250 by 250 pixels · bone marrow aspirate smear · field centered on one cell: 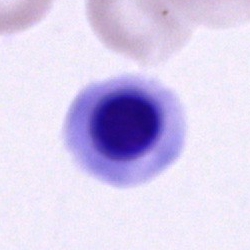
Q: Which cell type is shown here?
A: A nucleated red blood cell.